Bone marrow aspirate smear
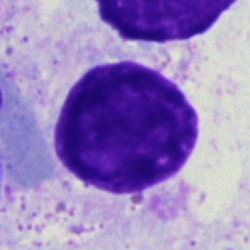 Cell at the center identified as an artifact.